Bone marrow aspirate smear
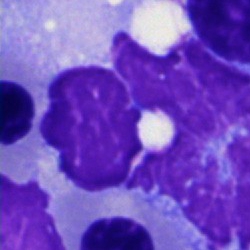
Cell type — artifact.